Bone marrow smear:
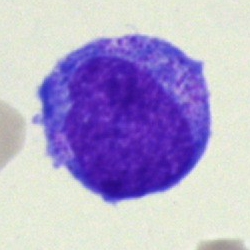

This is a progranulocyte.